Bone marrow smear — 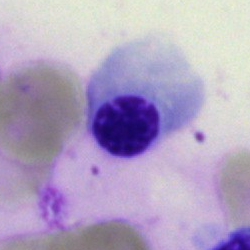Morphology consistent with an erythroblast.